Bone marrow smear: 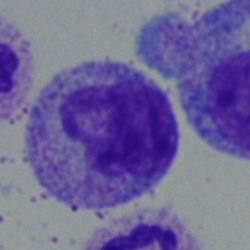
{"cell_type": "myelocyte", "lineage": "myeloid"}